Peripheral blood film · image size 400×400 · cell of interest centered in the field: 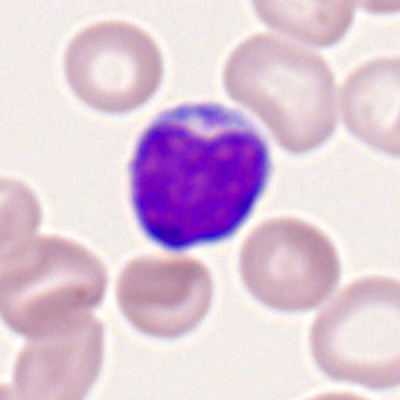 Morphological class — typical lymphocyte.